Bone marrow aspirate smear
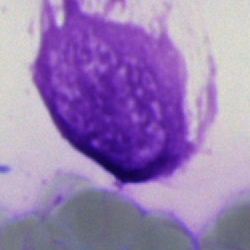Cell type = artifact.